Pappenheim-stained · bone marrow smear · 250×250 px
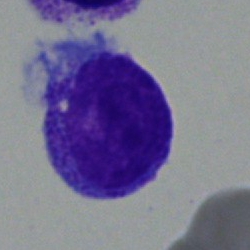

This is a blast cell.